Bone marrow aspirate smear — 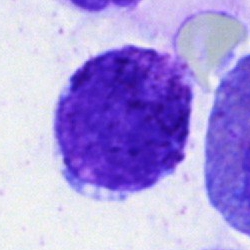
Morphology consistent with a basophil.